Bone marrow smear.
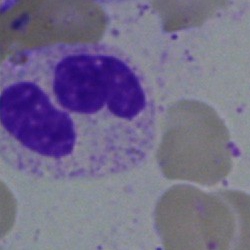
{"cell_type": "segmented neutrophil", "lineage": "myeloid"}